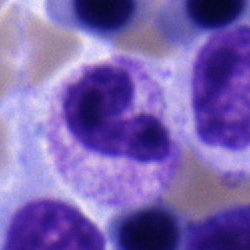

Bone marrow smear showing a band neutrophil.